40× objective, oil immersion; bone marrow smear:
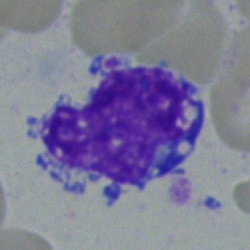
The classification is blast.